Bone marrow smear: 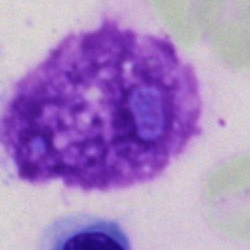 Q: What is shown here?
A: It is an artefact.